Peripheral blood smear. 400 by 400 pixels:
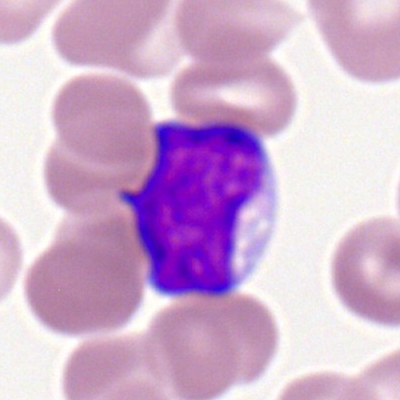

A typical lymphocyte.